Cropped around one cell. Bone marrow smear. Image size 250×250 — 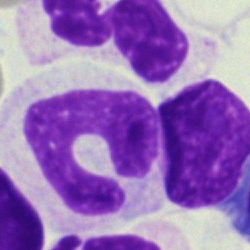
Specimen: bone marrow aspirate smear.
Cell type: band-form neutrophil.
Lineage: myeloid.